Bone marrow smear — 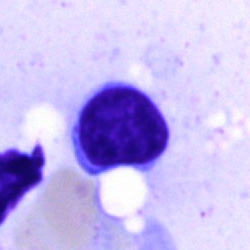

Classification — lymphocyte.